Automated cell imaging (CellaVision DM96) · peripheral blood film: 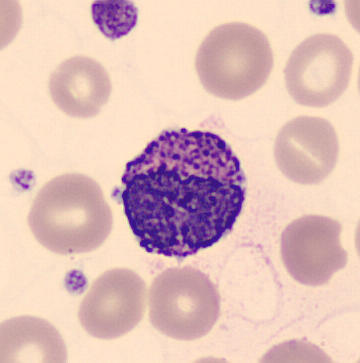

Showing a basophil.